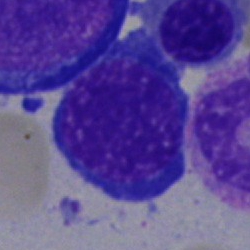 This is a nucleated red blood cell.